Bone marrow aspirate smear. May-Grünwald-Giemsa stain: 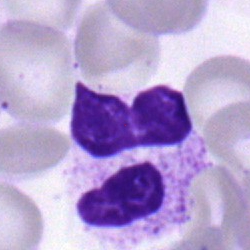Cell type — neutrophil (segmented).